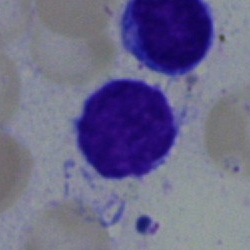 Bone marrow aspirate smear, cell at the center — lymphocyte.